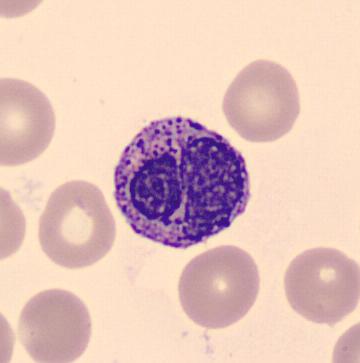
Peripheral blood smear. 360×363 px. Cell of interest centered in the field.

Cell at the center identified as a basophil.